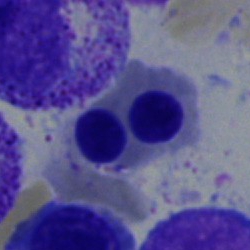
Specimen: bone marrow smear.
Cell type: erythroblast.
Lineage: erythroid.